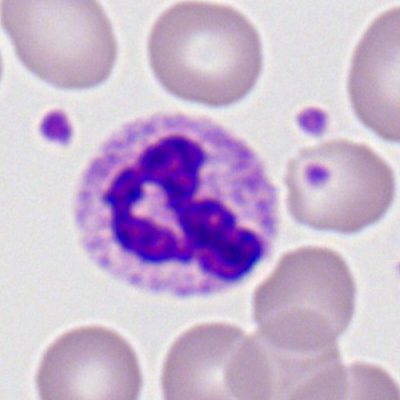
Morphology — segmented neutrophil.